Bone marrow aspirate smear:
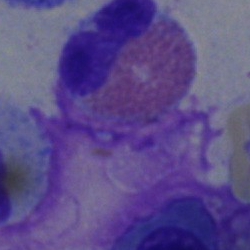Specimen: bone marrow smear.
Cell type: eosinophil.